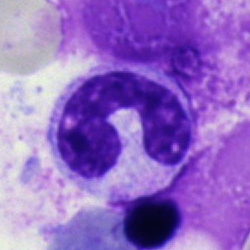

Cell at the center identified as a neutrophil (band).